Bone marrow smear:
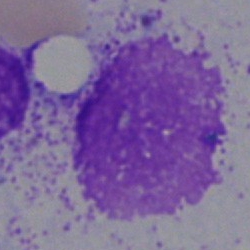 Q: What is shown here?
A: Artefact.